MGG-stained · bone marrow smear.
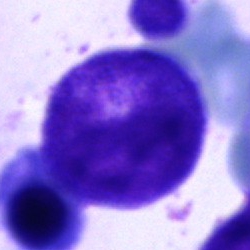

Cell = promyelocyte.